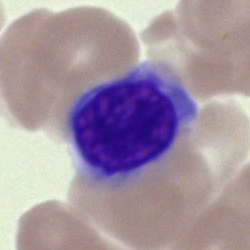 Showing an erythroblast.